Peripheral blood smear:
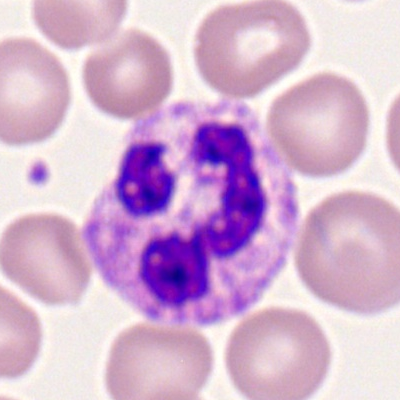

Morphological class: polymorphonuclear neutrophil.